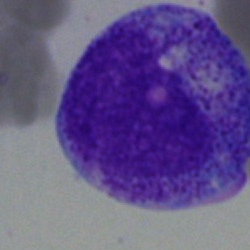 Cell at the center identified as a promyelocyte.